Bone marrow aspirate smear · 40× objective, oil immersion · Pappenheim-stained:
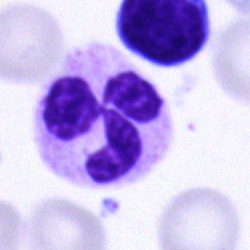

Showing an eosinophilic granulocyte.